Brightfield, 100× oil-immersion objective · peripheral blood film · 400×400: 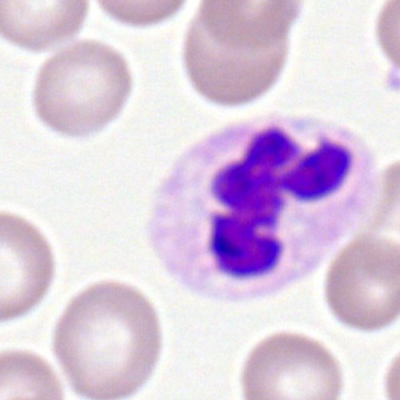
Polymorphonuclear neutrophil.